40× objective, oil immersion; bone marrow aspirate smear.
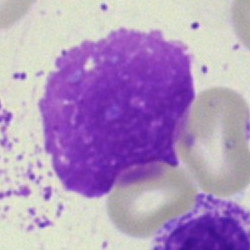 Cell — artefact.